Bone marrow smear — 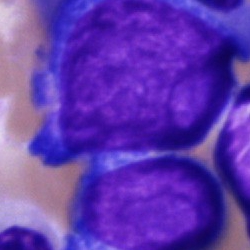

Morphological class = blast.